Bone marrow smear.
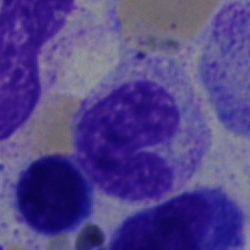 Showing a neutrophil (band).